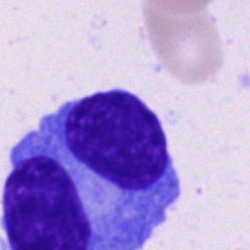A plasmacyte on a bone marrow smear.